Peripheral blood smear; Romanowsky stain.
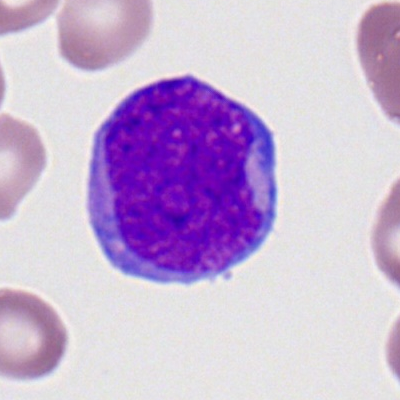
A myeloblast.